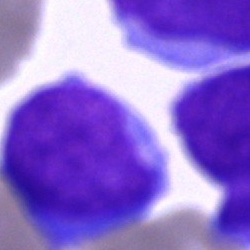
This is a blast cell.